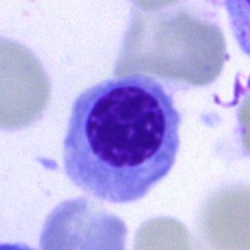 Morphological class — nucleated red cell.